Bone marrow smear; field centered on one cell
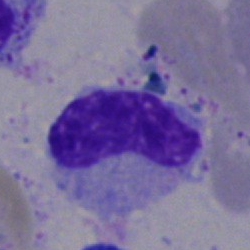Classification: stab cell.